Bone marrow smear — 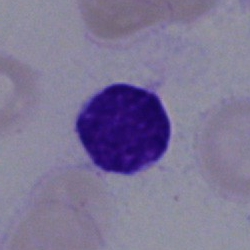 The morphological class is lymphocyte.